Peripheral blood smear; Romanowsky-type stain; brightfield, 100× oil-immersion objective.
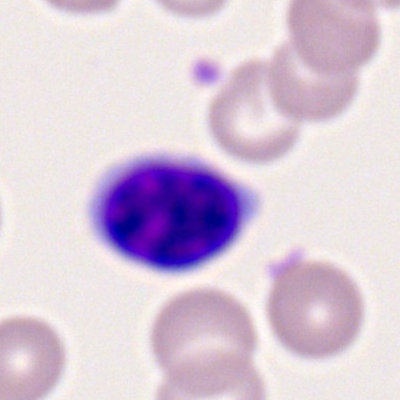 Specimen: peripheral blood film.
Cell: lymphocyte.
Lineage: lymphoid.